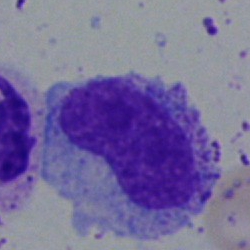
Specimen: bone marrow aspirate smear.
Cell type: metamyelocyte.
Lineage: myeloid.